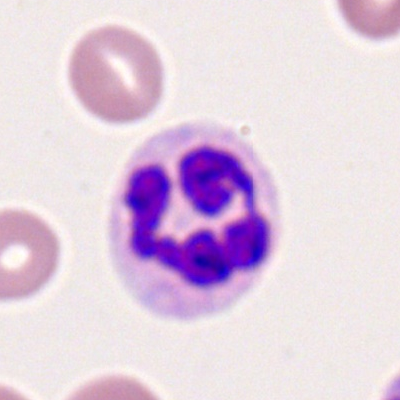

The cell shown is a neutrophil (segmented).